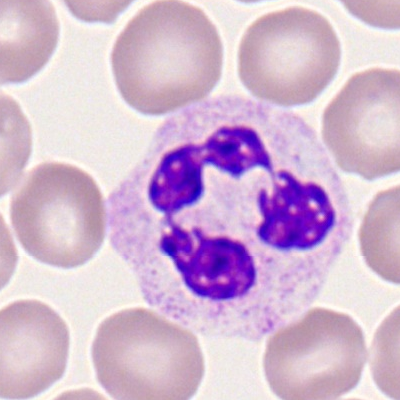
Q: What type of cell is this?
A: A neutrophil (segmented).